Bone marrow smear: 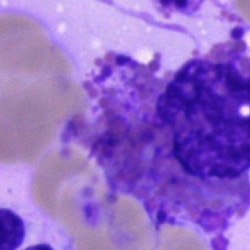

This is an eosinophilic granulocyte.